Bone marrow aspirate smear.
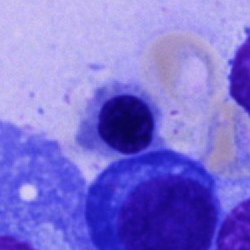
{"cell_type": "erythroblast", "lineage": "erythroid"}